Bone marrow smear: 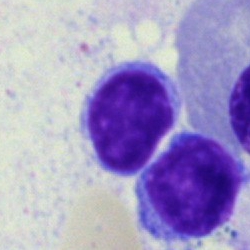Classification = lymphocyte.